Bone marrow aspirate smear:
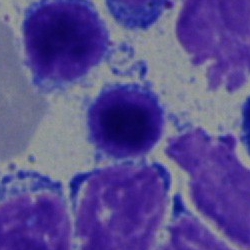{"cell_type": "lymphocyte", "lineage": "lymphoid"}